Bone marrow smear: 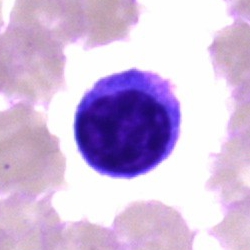Specimen: bone marrow aspirate smear.
Classification: plasma cell.
Lineage: lymphoid.